May-Grünwald-Giemsa/Pappenheim stain · bone marrow smear · 250×250: 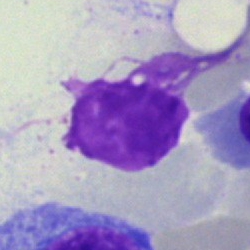
Impression — artifact.